Bone marrow aspirate smear — 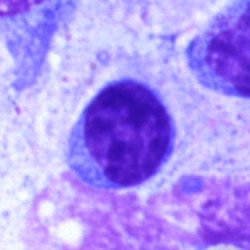
Cell at the center identified as a lymphocyte.